Cropped around one cell; brightfield microscopy, 40× oil immersion; bone marrow aspirate smear:
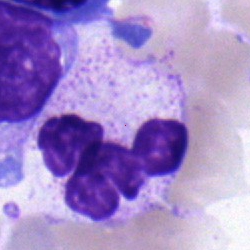
Classification — neutrophil (segmented).